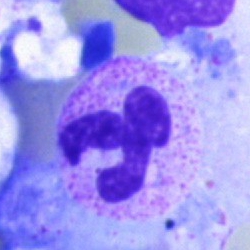

Single-cell crop from a bone marrow smear: neutrophil (segmented).